250×250 · bone marrow aspirate smear — 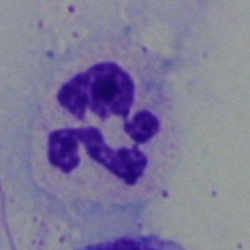This is a polymorphonuclear neutrophil.